Bone marrow aspirate smear.
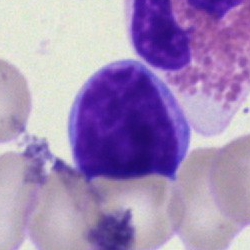 Morphology — lymphocyte.